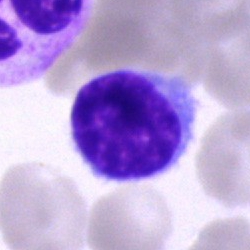
Q: What cell is this?
A: Lymphocyte.